Bone marrow smear: 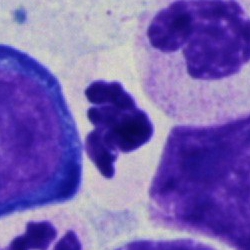The classification is artefact.